Bone marrow aspirate smear.
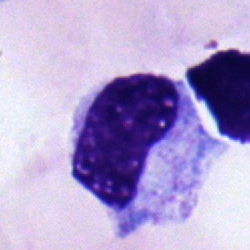 A metamyelocyte.